Bone marrow smear
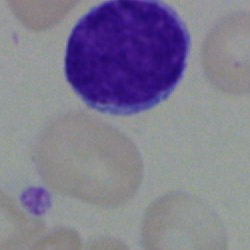This is a lymphocyte.